Bone marrow smear
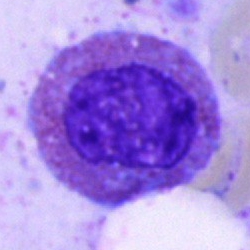This is an eosinophilic granulocyte.